Brightfield microscopy, 40× oil immersion; bone marrow smear: 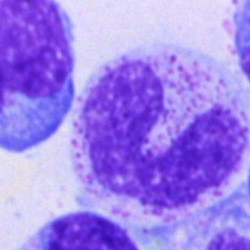 A neutrophil (band).